Bone marrow smear — 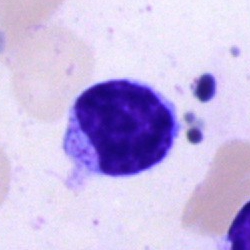 Specimen: bone marrow smear.
Cell type: lymphocyte.